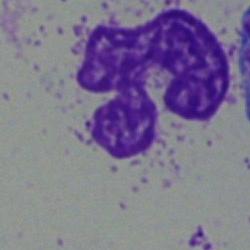
Classification: polymorphonuclear neutrophil.